Bone marrow smear.
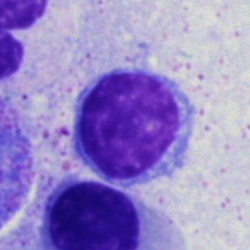
Cell at the center identified as a lymphocyte.